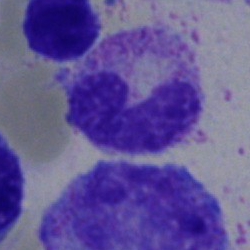 Q: What type of cell is this?
A: This is a neutrophil (segmented).